Peripheral blood film. 400 by 400 pixels. 100× oil immersion: 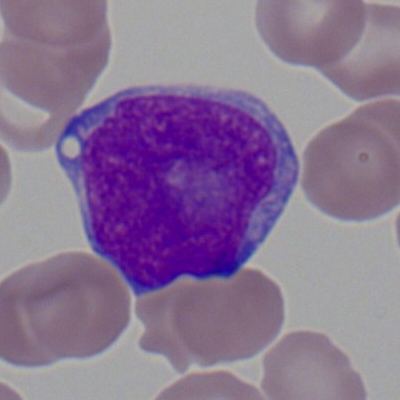Classification = myeloid blast.